Bone marrow smear; May-Grünwald-Giemsa/Pappenheim stain: 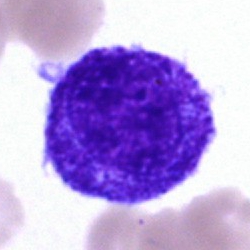 {"cell_type": "progranulocyte"}